250×250 px. Single-cell crop. Bone marrow aspirate smear
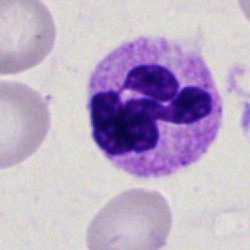The cell shown is a segmented neutrophil.